Peripheral blood smear
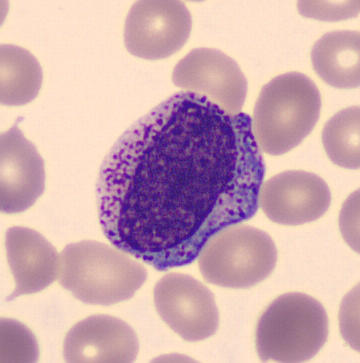

The cell is promyelocyte.